Bone marrow aspirate smear:
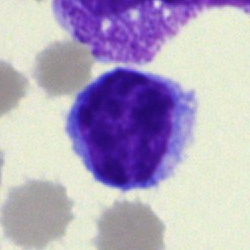Cell — lymphocyte.